Peripheral blood film; 360×363 px; CellaVision DM96:
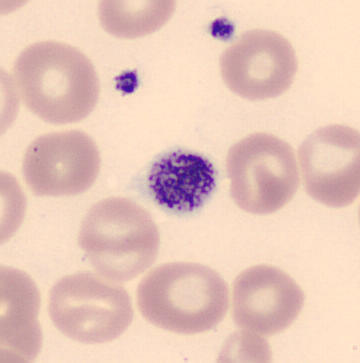

Morphological class: platelet.